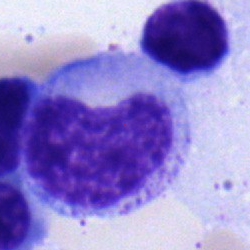The cell shown is a metamyelocyte.